Cropped around one cell. Bone marrow smear:
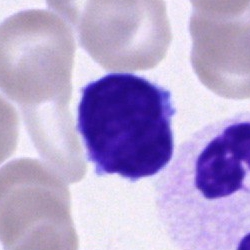

Cell at the center identified as a lymphocyte.